Single-cell crop; bone marrow smear; 250×250 px
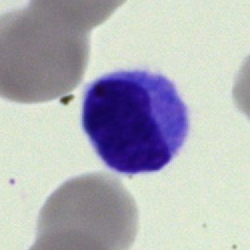

This is a lymphocyte.